40× oil immersion · bone marrow smear — 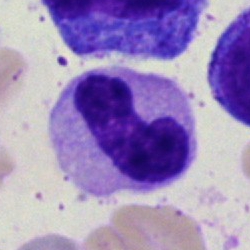 Cell: neutrophil (band).